Image size 250×250; bone marrow aspirate smear — 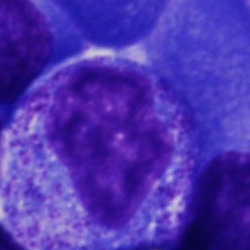

Q: Identify the cell.
A: A promyelocyte.